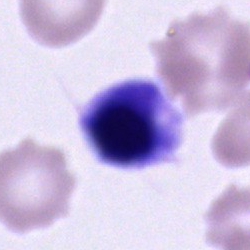

The cell is unidentifiable cell.